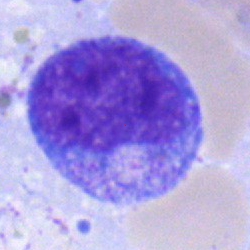Q: What cell is this?
A: This is a progranulocyte.